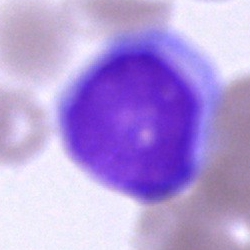 Cell type — blast.